100× objective, oil immersion; peripheral blood smear — 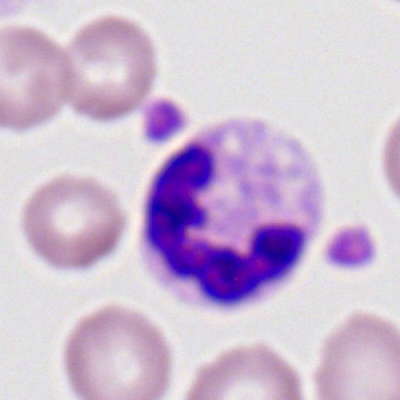
Specimen: peripheral blood film.
Morphological class: polymorphonuclear neutrophil.
Lineage: myeloid.